Bone marrow smear; MGG-stained
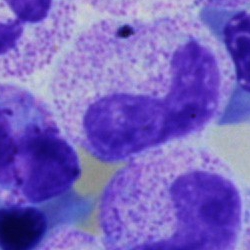
Impression → band-form neutrophil.